Bone marrow smear:
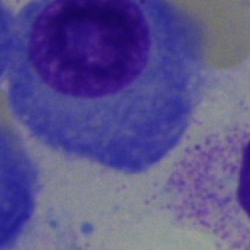 Specimen: bone marrow aspirate smear.
Cell: plasma cell.